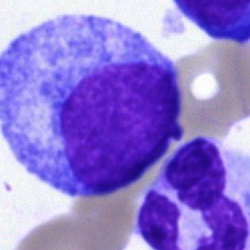

Impression — promyelocyte.